40× oil immersion · bone marrow smear — 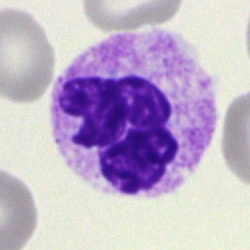 Morphology consistent with a polymorphonuclear neutrophil.